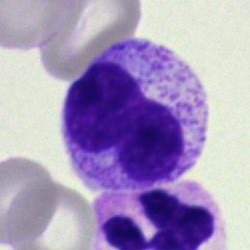Bone marrow aspirate smear, cell at the center — metamyelocyte.